Bone marrow aspirate smear
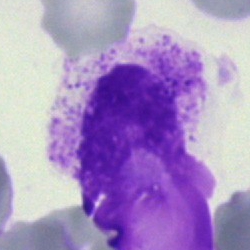
Cell type = artifact.